Bone marrow aspirate smear:
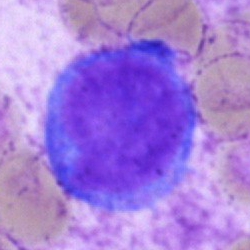A blast.